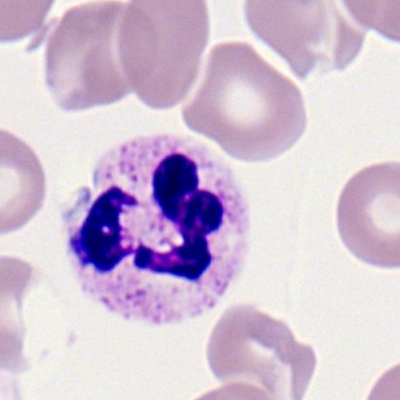 Peripheral blood film, cell at the center — polymorphonuclear neutrophil.